Brightfield microscopy, 40× oil immersion · 250 by 250 pixels · bone marrow smear
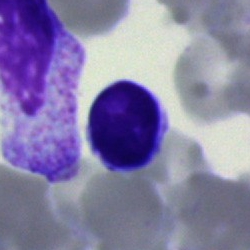Lymphocyte.